250×250; MGG-stained; bone marrow aspirate smear:
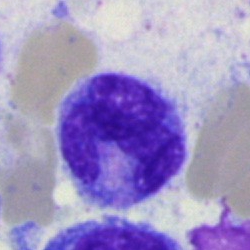

The cell is monocyte.